Brightfield microscopy, 40× oil immersion; bone marrow smear; 250×250.
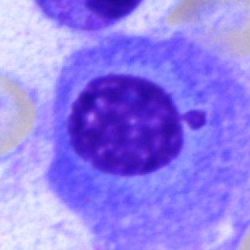Cell at the center identified as a plasmacyte.